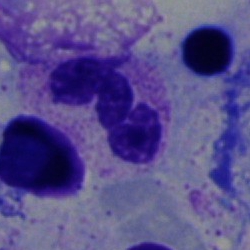 Q: Identify the cell.
A: Polymorphonuclear neutrophil.